Pappenheim-stained. 40× objective, oil immersion. Bone marrow smear — 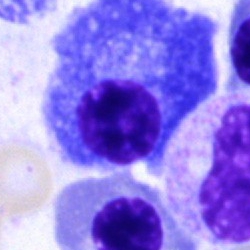Cell — plasma cell.